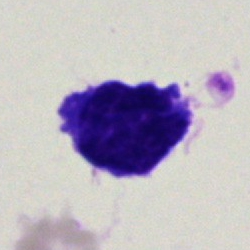
{"cell_type": "blast"}